Bone marrow smear; cell of interest centered in the field: 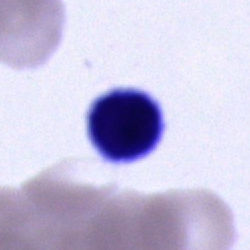 This is an unidentifiable cell.